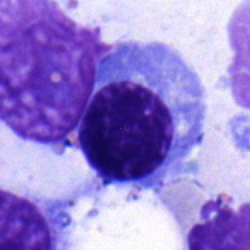Morphological class: erythroblast.